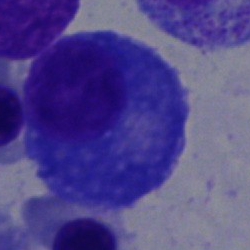A plasma cell.